Bone marrow smear; 40× objective, oil immersion:
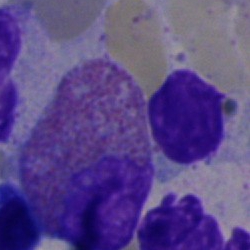Q: Which cell type is shown here?
A: Eosinophil.